Bone marrow aspirate smear:
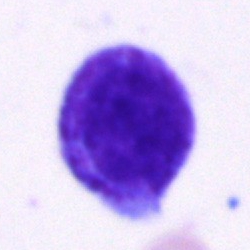 Morphology consistent with a promyelocyte.